Bone marrow aspirate smear — 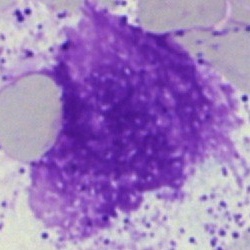
Morphology — artefact.